Peripheral blood film: 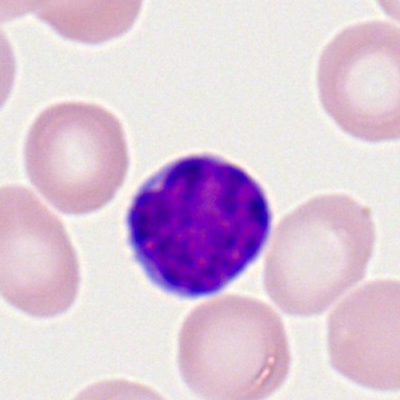A typical lymphocyte.